Bone marrow smear · 250 by 250 pixels · May-Grünwald-Giemsa stain — 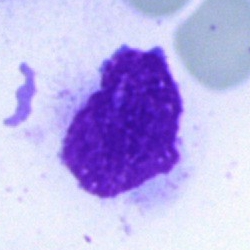

{"cell_type": "artifact"}